Brightfield, 40× oil-immersion objective. Cropped around one cell. Bone marrow aspirate smear:
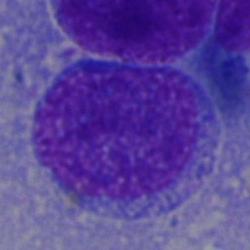

The classification is blast cell.